Bone marrow smear — 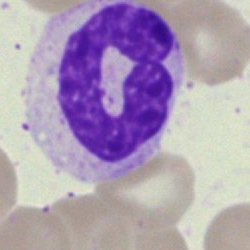 The cell is neutrophil (segmented).